Bone marrow smear
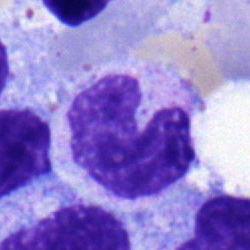
The cell shown is a band neutrophil.